Bone marrow aspirate smear
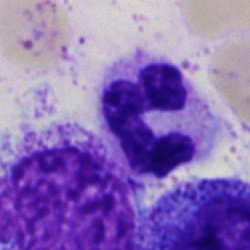 Cell = polymorphonuclear neutrophil.